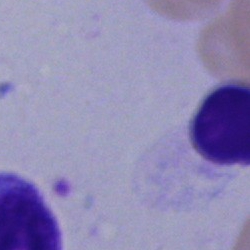Showing an artifact.